Bone marrow smear — 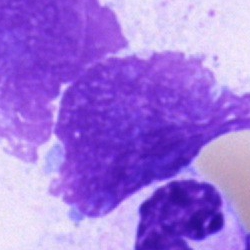 Cell at the center identified as an artifact.